Bone marrow aspirate smear — 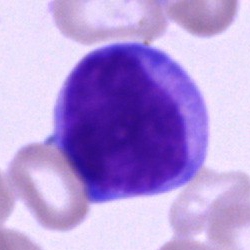 A blast.